250×250 px · bone marrow aspirate smear.
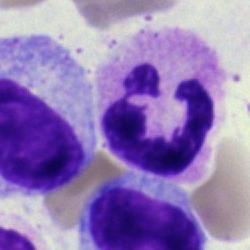 This is a polymorphonuclear neutrophil.